MGG-stained. Bone marrow aspirate smear. 250×250 px — 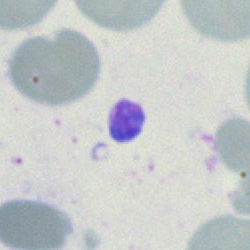 An artifact.